Cropped around one cell; bone marrow smear.
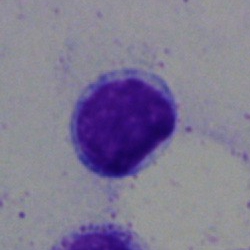 Classification: lymphocyte.